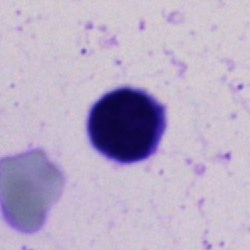
Cell = artifact.